Bone marrow aspirate smear · image size 250×250 — 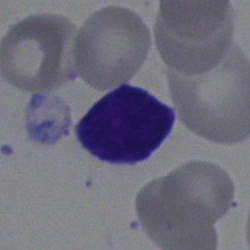

Specimen: bone marrow aspirate smear.
Cell type: lymphocyte.
Lineage: lymphoid.